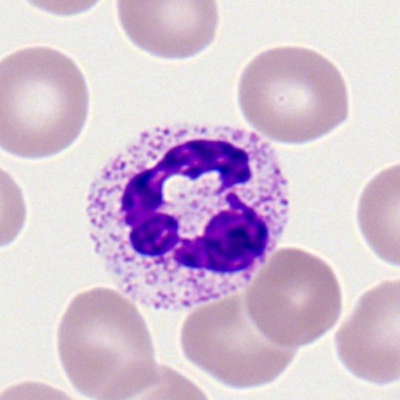 Cell type = polymorphonuclear neutrophil.